Bone marrow smear
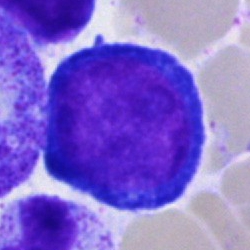Cell = proerythroblast.